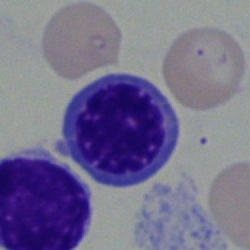

Morphology consistent with a nucleated red cell.